Single-cell crop. Bone marrow aspirate smear: 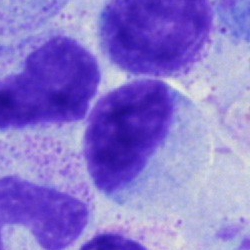
A lymphocyte.